Peripheral blood smear
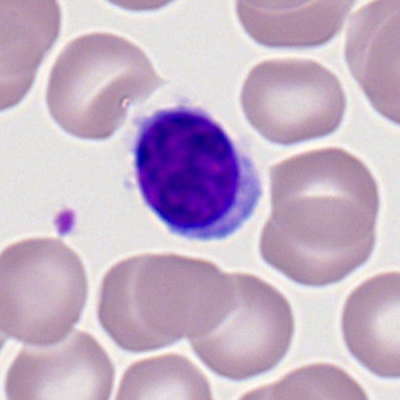Morphological class: lymphocyte.